Bone marrow smear · image size 250×250 · cropped around one cell:
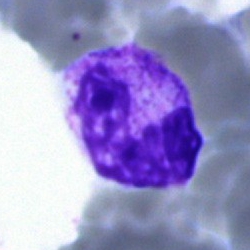

Morphological class: stab cell.